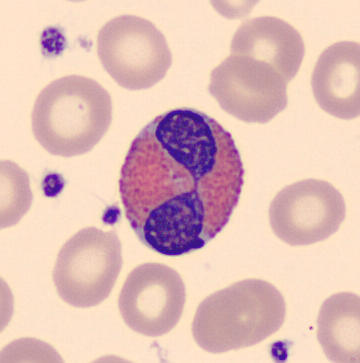Morphology — eosinophil.

Image: Peripheral blood smear.